Cropped around one cell · bone marrow aspirate smear · brightfield microscopy, 40× oil immersion: 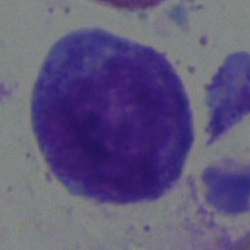 Classification: monocyte.